Peripheral blood smear
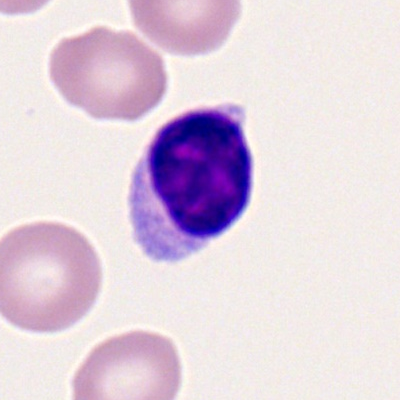
Q: What type of cell is this?
A: It is a lymphocyte.